Bone marrow smear: 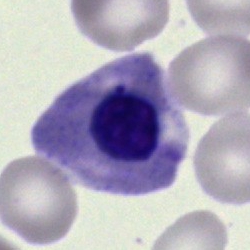
Specimen: bone marrow aspirate smear.
Morphological class: erythroblast.
Lineage: erythroid.